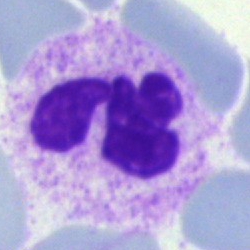 Specimen: bone marrow aspirate smear.
Cell type: segmented neutrophil.